Bone marrow aspirate smear: 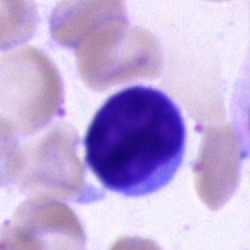
Classification — lymphocyte.